250×250; bone marrow smear.
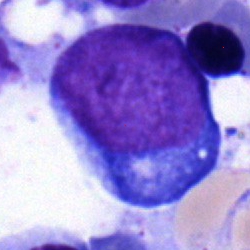Impression → pronormoblast.